Bone marrow aspirate smear — 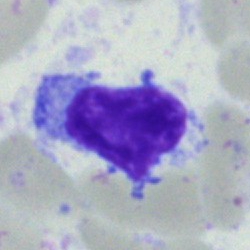
Cell type: lymphocyte.